May-Grünwald-Giemsa stain; 250×250 px; bone marrow aspirate smear.
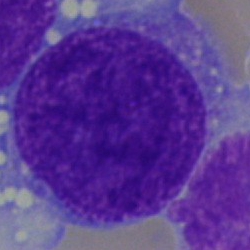

Specimen: bone marrow aspirate smear.
Morphological class: blast cell.